Bone marrow smear · Pappenheim-stained
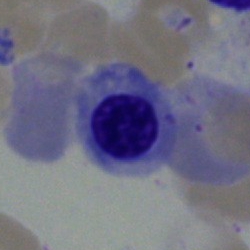

Showing a nucleated red blood cell.